Bone marrow smear: 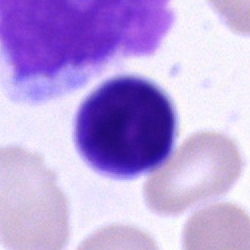
This is a lymphocyte.